Peripheral blood film. Cropped around one cell — 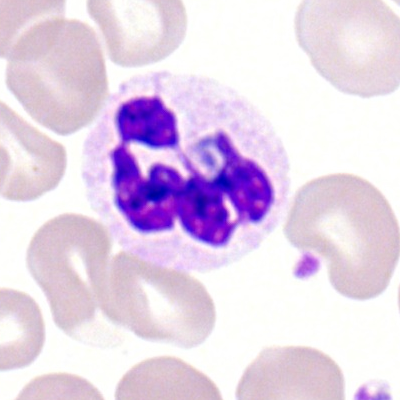
Morphology — neutrophil (segmented).